Bone marrow aspirate smear.
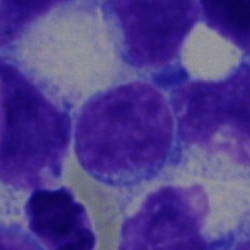
Classification — lymphocyte.